Image size 250×250 · bone marrow smear:
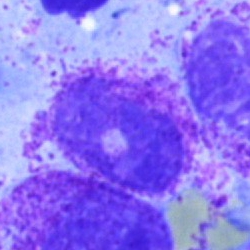
Morphology → artefact.